Bone marrow smear · May-Grünwald-Giemsa/Pappenheim stain · image size 250×250:
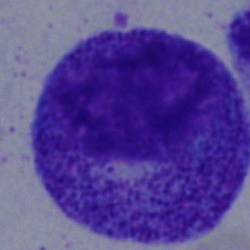

Q: What cell is this?
A: A myelocyte.